Pappenheim-stained; bone marrow smear:
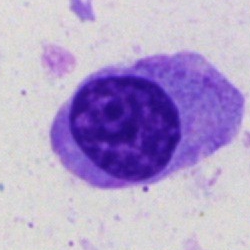 The morphological class is plasma cell.